Bone marrow aspirate smear · May-Grünwald-Giemsa stain: 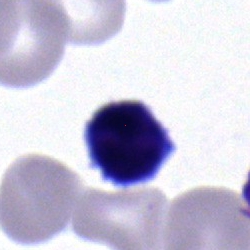
Impression — lymphocyte.